Bone marrow smear
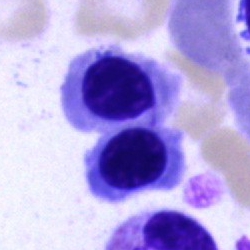 A nucleated red cell.